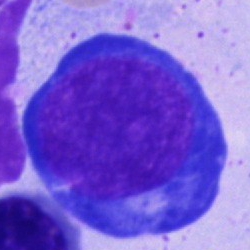
Impression → pronormoblast.